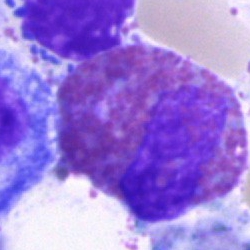 Classification: eosinophil.